Peripheral blood smear:
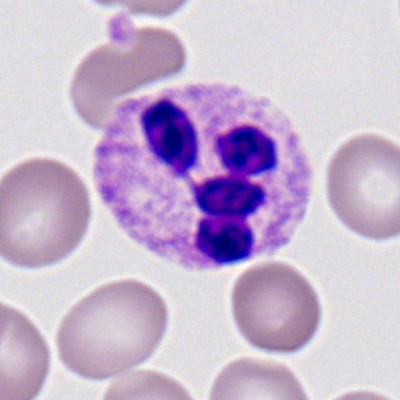 Specimen: peripheral blood film.
Morphological class: segmented neutrophil.
Lineage: myeloid.